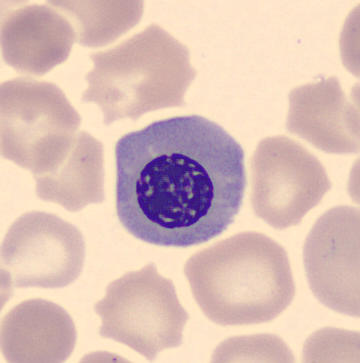Acquisition: Peripheral blood film. Morphology → normoblast.